MGG stain · automated cell imaging (CellaVision DM96) · peripheral blood smear
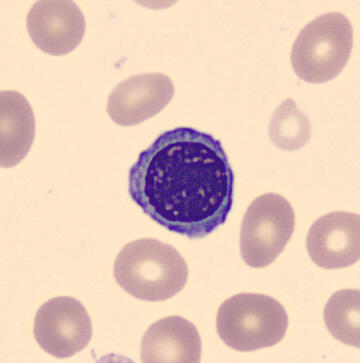 Morphology → erythroblast.